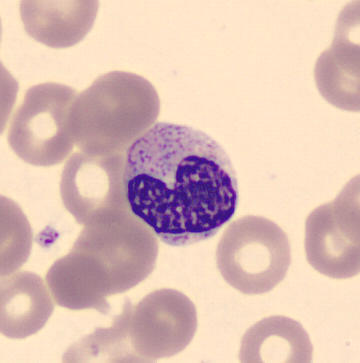

Specimen: peripheral blood smear.
Morphological class: metamyelocyte.